Cell of interest centered in the field · bone marrow aspirate smear.
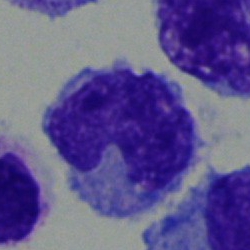

Cell = monocyte.